Bone marrow smear: 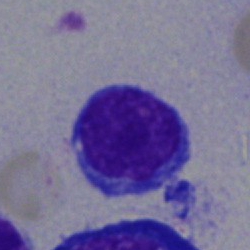
Cell at the center identified as a lymphocyte.